250 by 250 pixels. Brightfield, 40× oil-immersion objective. Bone marrow smear:
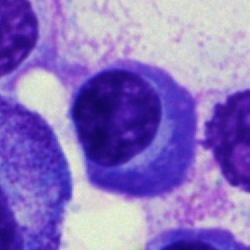
Q: What is the morphological classification of this cell?
A: Plasma cell.